May-Grünwald-Giemsa stain; bone marrow smear — 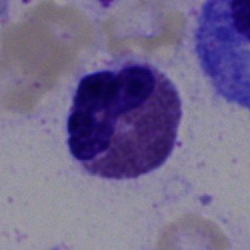

The cell type is eosinophil.